Bone marrow aspirate smear
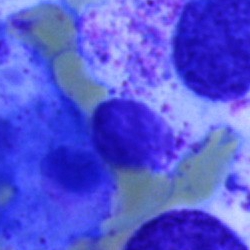
Classification: artefact.